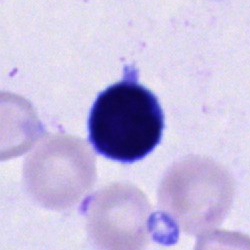Unidentifiable cell.